Peripheral blood film
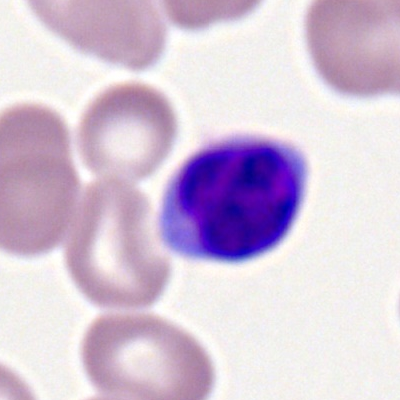Morphological class = typical lymphocyte.